Bone marrow aspirate smear; image size 250×250 — 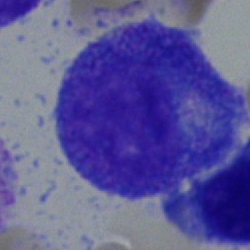
Impression → progranulocyte.